Bone marrow smear; cell of interest centered in the field:
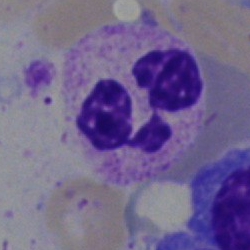This is a polymorphonuclear neutrophil.